Bone marrow aspirate smear.
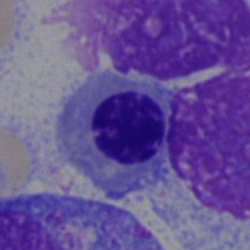 Q: Which cell type is shown here?
A: A normoblast.